Bone marrow aspirate smear
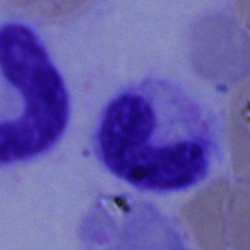

Morphological class: band-form neutrophil.